Peripheral blood film.
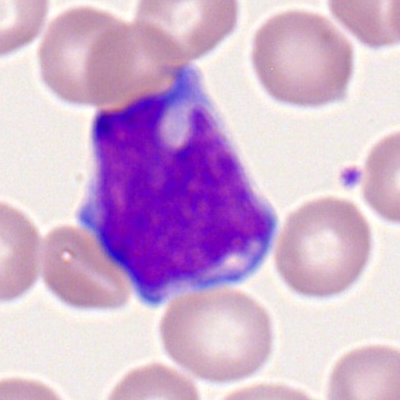Specimen: peripheral blood smear.
Classification: myeloid blast.